Bone marrow aspirate smear — 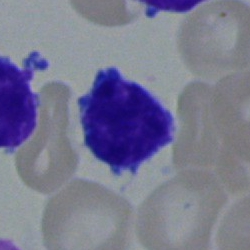 This is a lymphocyte.